Bone marrow aspirate smear.
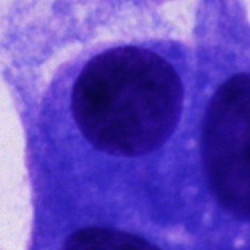
Impression — cell not matching the other categories.